Single-cell crop; MGG-stained; bone marrow smear — 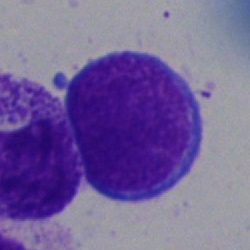 Classification = lymphocyte.